Bone marrow smear · 40× objective, oil immersion · field centered on one cell:
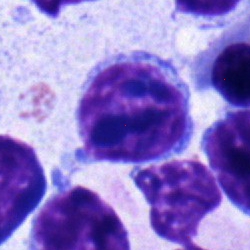The morphological class is lymphocyte.